Bone marrow smear.
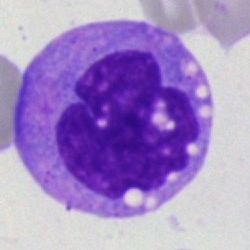 Morphology consistent with a monocyte.